Bone marrow smear: 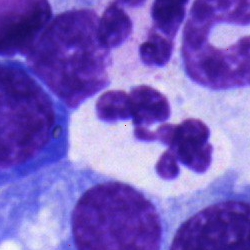 Q: What cell is this?
A: It is a polymorphonuclear neutrophil.